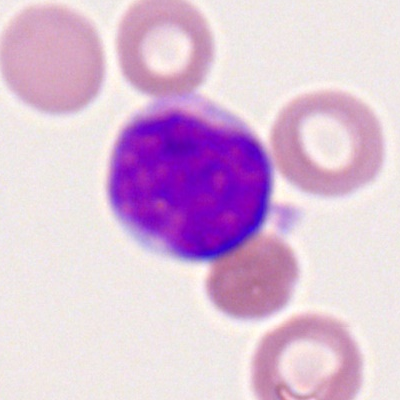
Specimen: peripheral blood film.
Cell type: myeloblast.